Bone marrow aspirate smear:
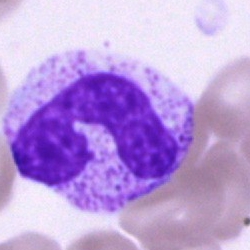
The classification is neutrophil (band).